Bone marrow aspirate smear: 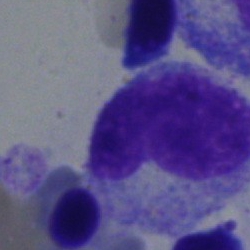Cell: metamyelocyte.